Bone marrow smear: 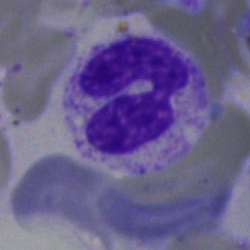 A polymorphonuclear neutrophil.